Bone marrow aspirate smear; brightfield microscopy, 40× oil immersion; cropped around one cell:
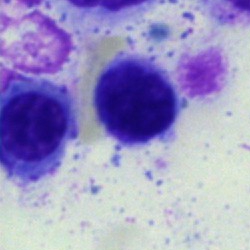
Q: What is the morphological classification of this cell?
A: This is a lymphocyte.